Peripheral blood film · 360 by 363 pixels · May-Grünwald-Giemsa-stained
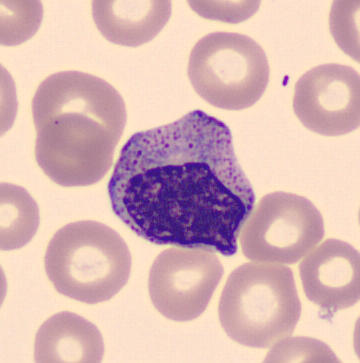 This is a metamyelocyte.